Bone marrow aspirate smear.
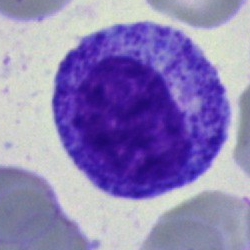

The cell shown is a promyelocyte.